Brightfield microscopy, 40× oil immersion. Bone marrow smear:
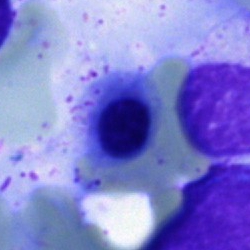

Showing a nucleated red cell.